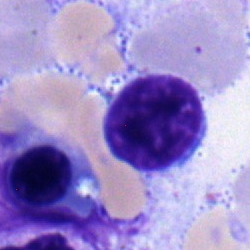
Specimen: bone marrow aspirate smear.
Cell: lymphocyte.